40× oil immersion; bone marrow smear:
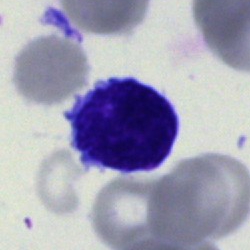A blast.